Peripheral blood smear:
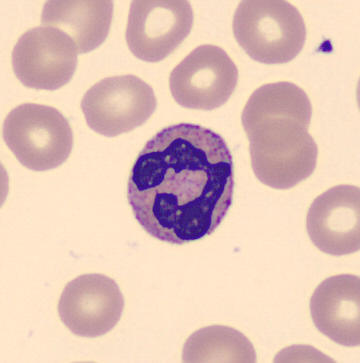 Q: What cell is this?
A: It is a neutrophil (segmented).